Bone marrow aspirate smear: 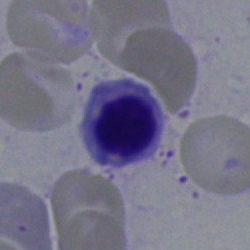
Showing a nucleated red cell.